Cell of interest centered in the field; peripheral blood film:
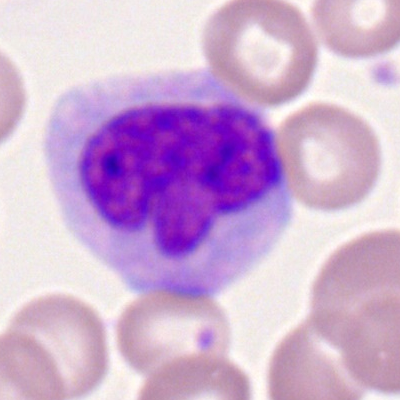
Monocyte.